Bone marrow aspirate smear
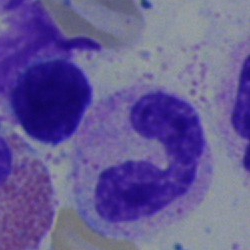

Q: Which cell type is shown here?
A: A neutrophil (band).